Field centered on one cell; bone marrow aspirate smear
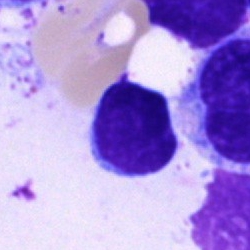Classification — lymphocyte.